Field centered on one cell; bone marrow smear — 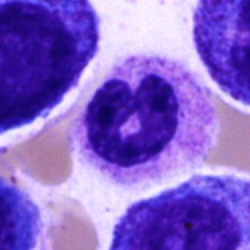

Cell at the center identified as a band neutrophil.